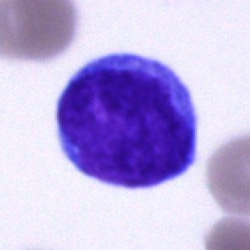
The cell shown is a blast.